Brightfield, 40× oil-immersion objective · bone marrow aspirate smear · single-cell crop: 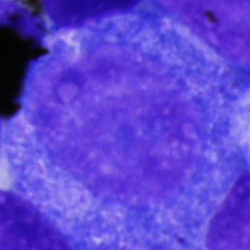 Morphology → promyelocyte.